Bone marrow aspirate smear; May-Grünwald-Giemsa stain: 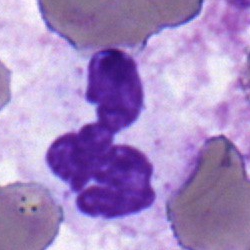
This is a polymorphonuclear neutrophil.